Bone marrow smear.
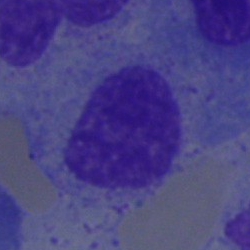

Cell type = myelocyte.